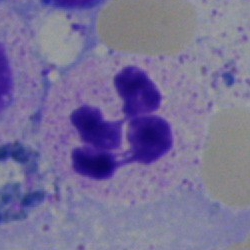Segmented neutrophil.